Peripheral blood film: 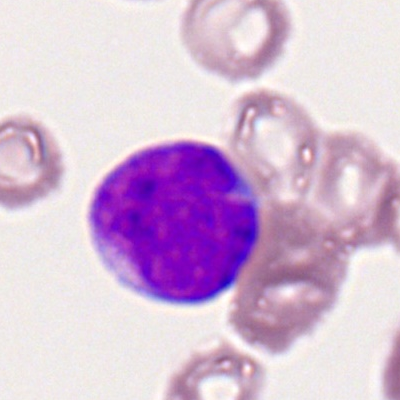 Q: What is the morphological classification of this cell?
A: Myeloid blast.